Bone marrow smear. 250×250 px
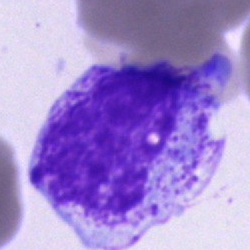
Showing a progranulocyte.